Brightfield, 40× oil-immersion objective. Bone marrow aspirate smear: 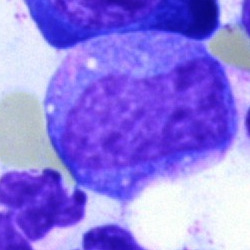

Morphology consistent with a progranulocyte.